Peripheral blood smear. Brightfield, 100× oil-immersion objective. 400 by 400 pixels:
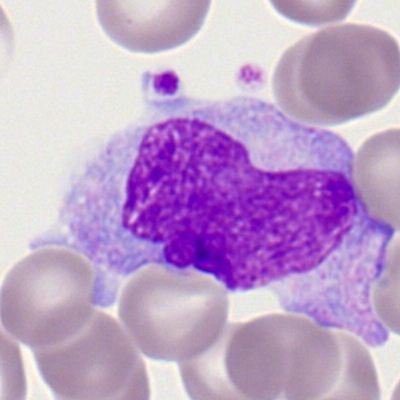 Showing a monocyte.